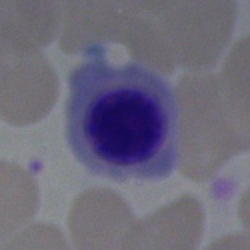
Q: What is shown here?
A: It is an erythroblast.